Bone marrow smear — 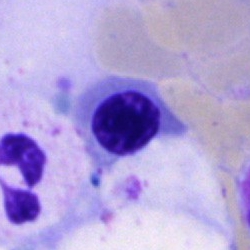Cell — nucleated red blood cell.